Bone marrow aspirate smear:
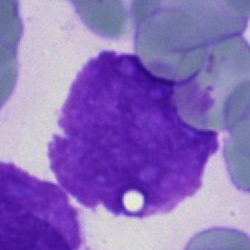

An artifact.